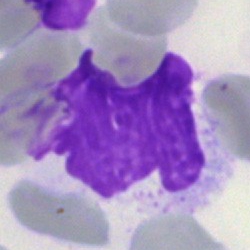

Cell: artifact.